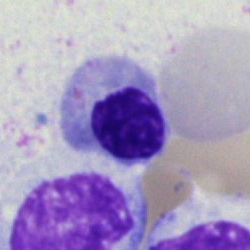Showing a normoblast.